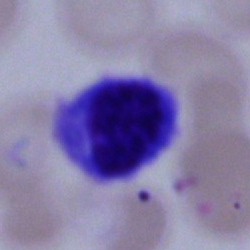

Morphological class = lymphocyte.